Bone marrow smear.
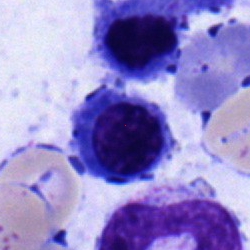 The cell is nucleated red cell.